May-Grünwald-Giemsa/Pappenheim stain; bone marrow smear
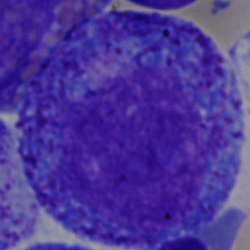

Cell = promyelocyte.